MGG-stained. Bone marrow smear:
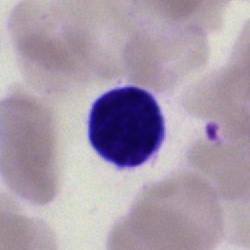

A lymphocyte.